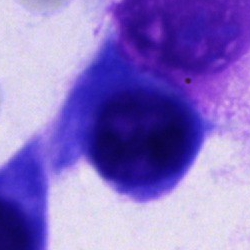Single-cell crop from a bone marrow smear: other cell type.